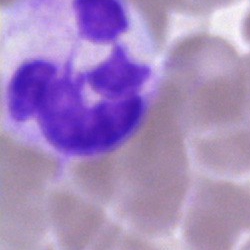
Polymorphonuclear neutrophil.